Bone marrow smear
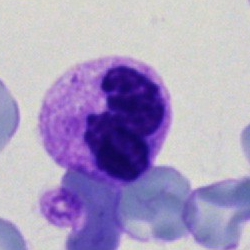 Impression → segmented neutrophil.